Bone marrow aspirate smear:
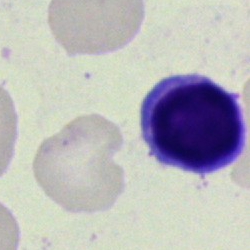A lymphocyte.